Bone marrow smear.
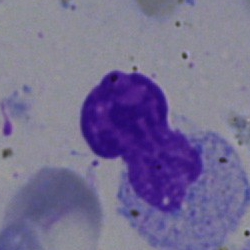This is an artifact.